Bone marrow aspirate smear · 40× oil immersion — 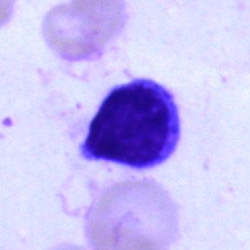 {"cell_type": "lymphocyte"}